Bone marrow aspirate smear:
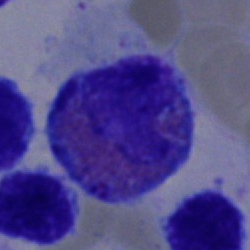
Showing an eosinophilic granulocyte.